Bone marrow aspirate smear; 250×250 px; 40× oil immersion.
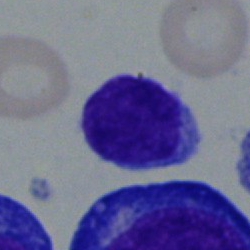

This is a lymphocyte.